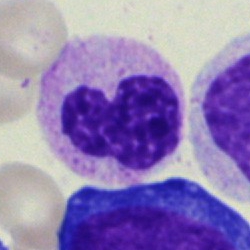 Q: What cell is this?
A: Stab cell.